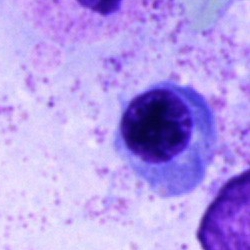Morphological class: normoblast.